Field centered on one cell. Bone marrow aspirate smear.
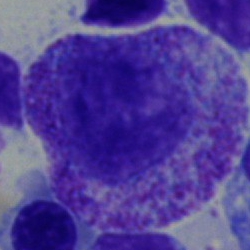Morphological class = progranulocyte.